Peripheral blood smear:
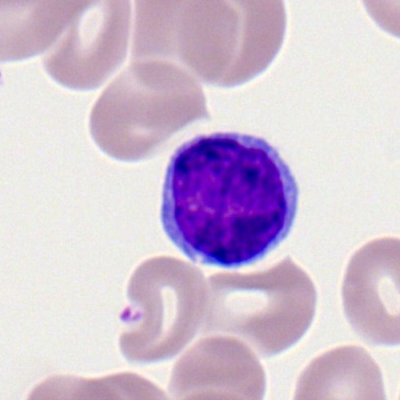 A lymphocyte.